Bone marrow smear — 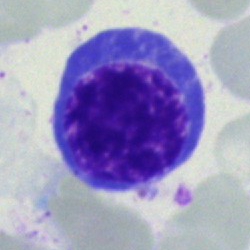

Classification — normoblast.